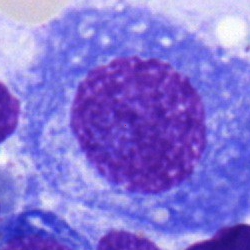
Single-cell crop from a bone marrow smear: plasmacyte.